Bone marrow aspirate smear.
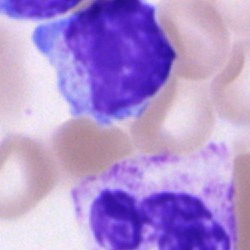 A lymphocyte.